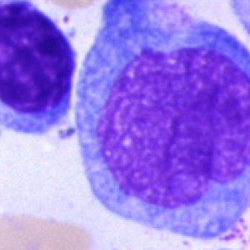

Specimen: bone marrow smear.
Morphological class: blast.